Bone marrow smear — 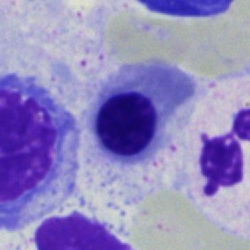
Q: Identify the cell.
A: Nucleated red blood cell.